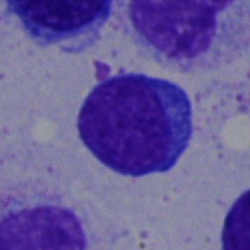 Q: What is shown here?
A: This is a lymphocyte.